Peripheral blood smear · cell of interest centered in the field:
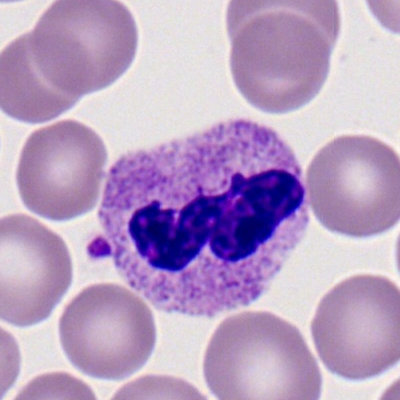 The classification is neutrophil (segmented).